Peripheral blood smear · 360×363 px — 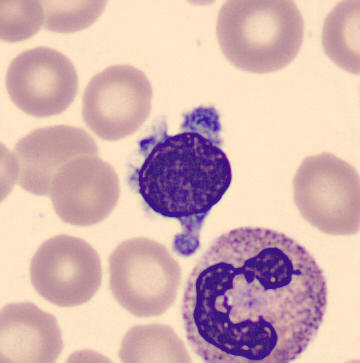 Lymphocyte.